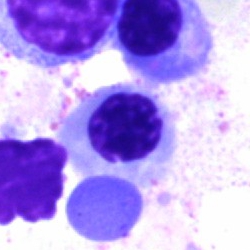

An erythroblast on a bone marrow smear.